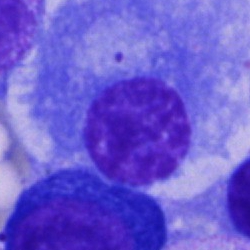 {"cell_type": "plasmacyte", "lineage": "lymphoid"}